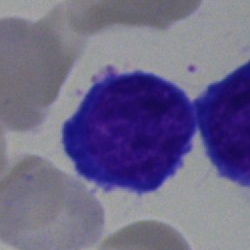Morphology — normoblast.